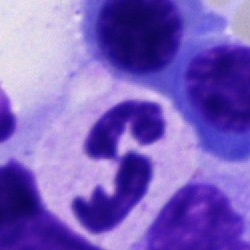 Cell = segmented neutrophil.